Bone marrow smear · brightfield, 40× oil-immersion objective · cell of interest centered in the field.
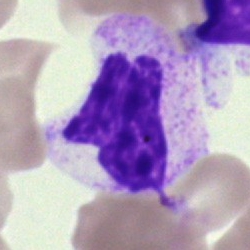 Cell — polymorphonuclear neutrophil.